Bone marrow smear; 250 by 250 pixels; cell of interest centered in the field — 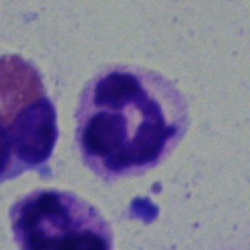

Impression — neutrophil (segmented).